Bone marrow aspirate smear. Field centered on one cell.
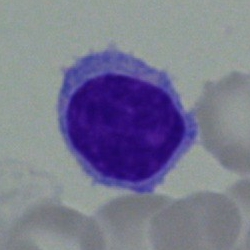Classification: lymphocyte.